Pappenheim-stained. Bone marrow aspirate smear.
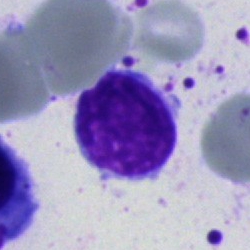Impression → lymphocyte.